Bone marrow aspirate smear; brightfield, 40× oil-immersion objective
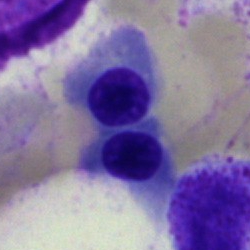The cell shown is an erythroblast.